Bone marrow aspirate smear: 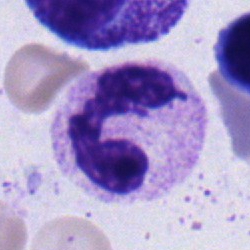

Impression → polymorphonuclear neutrophil.